Brightfield microscopy, 40× oil immersion. Bone marrow aspirate smear:
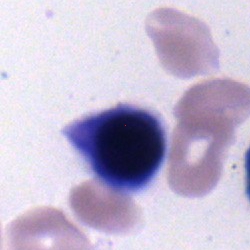Normoblast.